40× oil immersion; 250×250; bone marrow smear
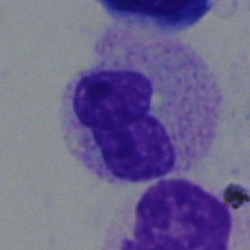 Q: Identify the cell.
A: This is a metamyelocyte.